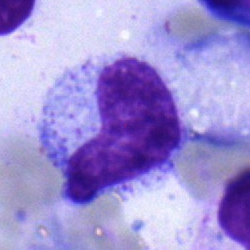
Q: Identify the cell.
A: It is a metamyelocyte.